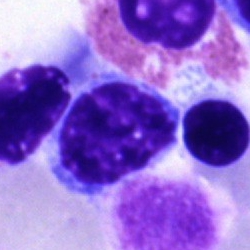

The cell is lymphocyte.